Bone marrow aspirate smear.
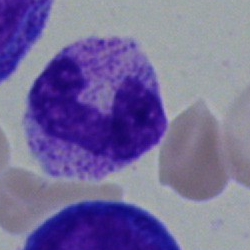 Cell type: band neutrophil.